Pappenheim-stained · bone marrow aspirate smear · 250 by 250 pixels.
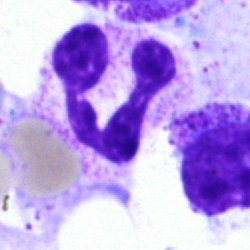

A segmented neutrophil.